Bone marrow smear. Pappenheim-stained: 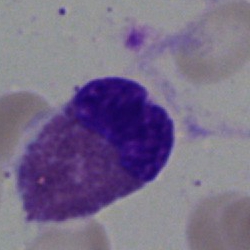
Morphological class = eosinophil.